Bone marrow smear; May-Grünwald-Giemsa/Pappenheim stain; brightfield, 40× oil-immersion objective — 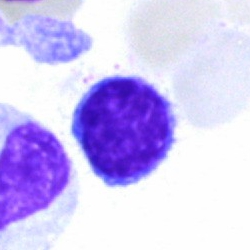

Impression → lymphocyte.